Bone marrow smear; May-Grünwald-Giemsa stain — 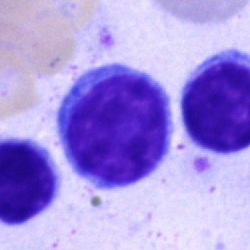

Impression — lymphocyte.